Bone marrow smear: 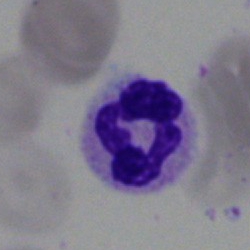

Cell at the center identified as a neutrophil (segmented).